Brightfield, 40× oil-immersion objective · 250 by 250 pixels · bone marrow aspirate smear — 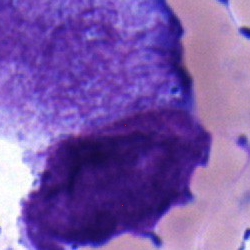
Showing a blast.